Bone marrow smear.
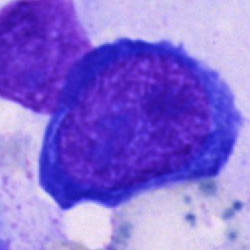The cell shown is a pronormoblast.